Bone marrow smear.
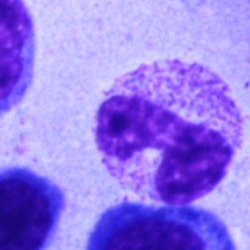A stab cell.